Bone marrow aspirate smear:
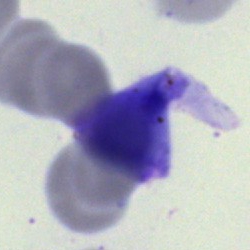 This is an artifact.